Bone marrow smear — 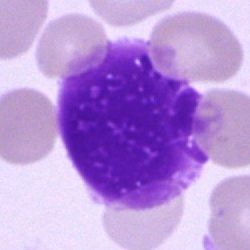

Impression — artefact.